Bone marrow aspirate smear: 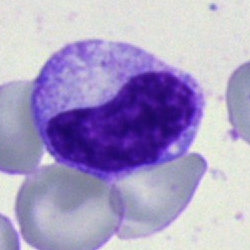

The cell shown is a metamyelocyte.